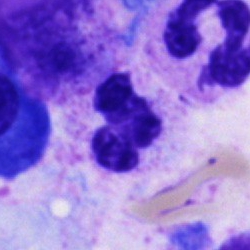Cell — neutrophil (segmented).